250×250 px. Bone marrow smear:
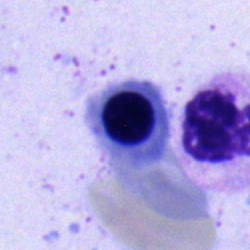Morphology — erythroblast.